Bone marrow aspirate smear:
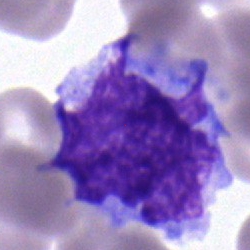Morphology consistent with a monocyte.